Peripheral blood film:
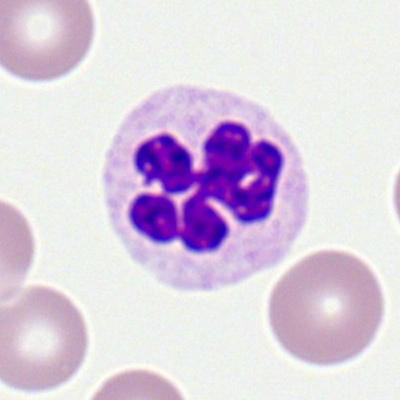

A segmented neutrophil.